Bone marrow aspirate smear — 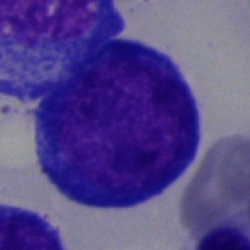 Morphology → proerythroblast.